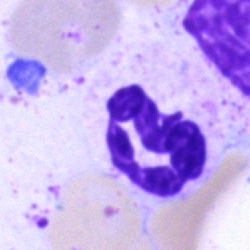Classification: segmented neutrophil.